Bone marrow smear; 250×250 px
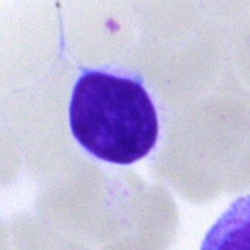 Specimen: bone marrow smear.
Cell: lymphocyte.
Lineage: lymphoid.